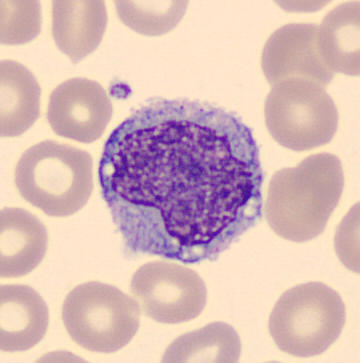

The cell shown is a monocyte. Peripheral blood smear; automated cell imaging (CellaVision DM96).